Cropped around one cell · bone marrow smear — 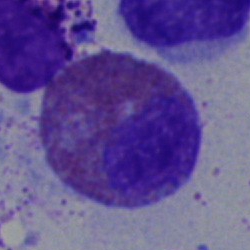Q: What is shown here?
A: It is an eosinophilic granulocyte.